Bone marrow smear:
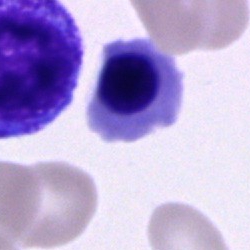Cell: nucleated red cell.